Romanowsky stain; 400×400; peripheral blood smear: 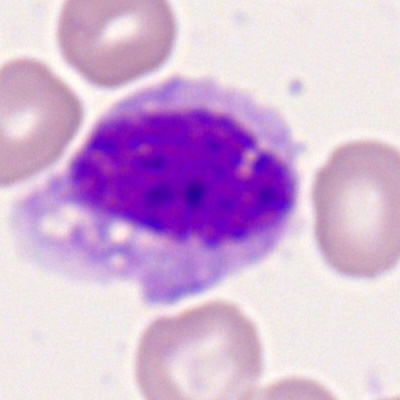
The cell shown is a monocyte.